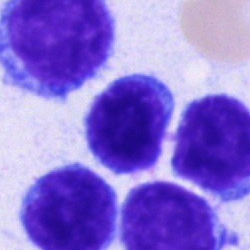
The cell shown is a lymphocyte.